May-Grünwald-Giemsa stain; bone marrow smear; 250×250 — 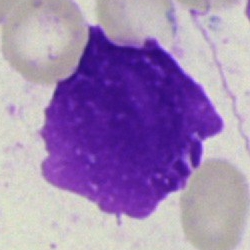 The cell type is artefact.